Bone marrow aspirate smear; single-cell crop
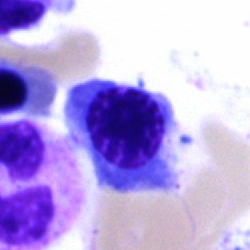
Cell type = nucleated red cell.